Bone marrow aspirate smear; cell of interest centered in the field: 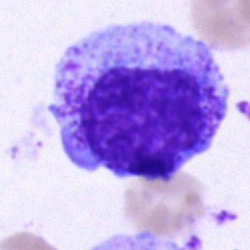

Specimen: bone marrow aspirate smear.
Morphological class: progranulocyte.